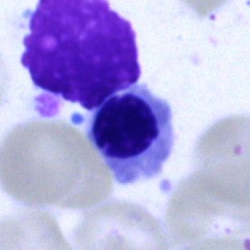

Specimen: bone marrow aspirate smear.
Cell: erythroblast.
Lineage: erythroid.